Brightfield, 40× oil-immersion objective. 250 by 250 pixels. Bone marrow aspirate smear: 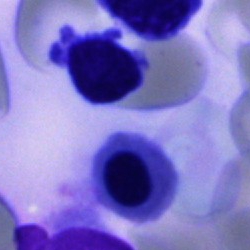 Specimen: bone marrow aspirate smear.
Classification: nucleated red blood cell.
Lineage: erythroid.